Brightfield microscopy, 40× oil immersion · bone marrow smear
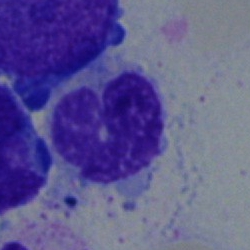
Morphological class = monocyte.